Peripheral blood smear:
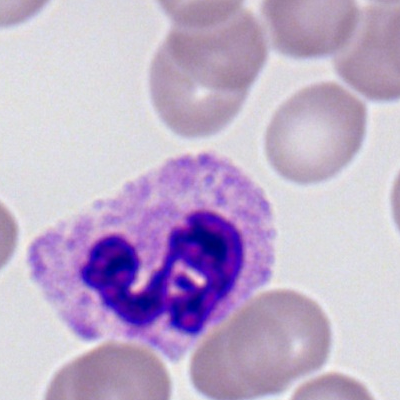
Showing a neutrophil (segmented).